Bone marrow aspirate smear — 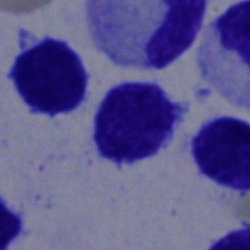Cell type = lymphocyte.